Bone marrow smear
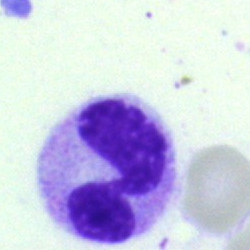Morphology consistent with a neutrophil (segmented).